Single-cell crop. Peripheral blood film: 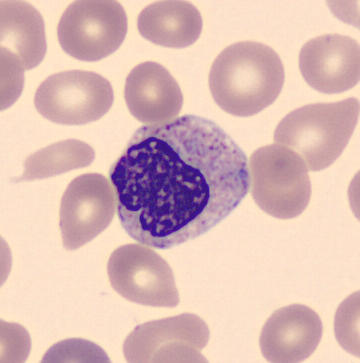

Morphology — metamyelocyte.